Bone marrow aspirate smear. 250×250
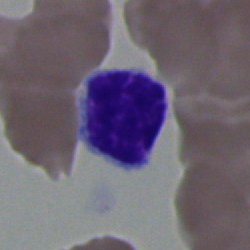Specimen: bone marrow aspirate smear.
Cell: lymphocyte.